Bone marrow aspirate smear
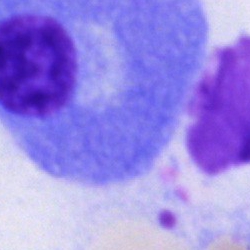Classification: plasma cell.